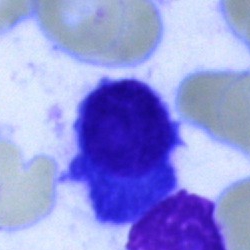 Morphological class = plasma cell.